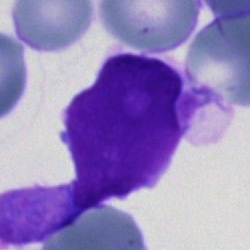

Q: What is shown here?
A: This is a blast.